Bone marrow smear. May-Grünwald-Giemsa stain: 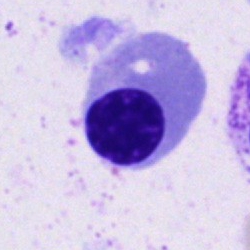
Cell: normoblast.